Bone marrow aspirate smear
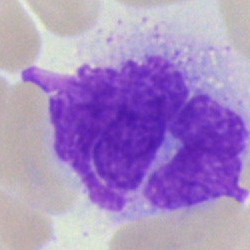

Showing an artefact.